Bone marrow aspirate smear; 40× objective, oil immersion: 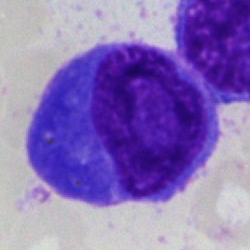
Specimen: bone marrow aspirate smear.
Classification: plasma cell.
Lineage: lymphoid.